Bone marrow smear — 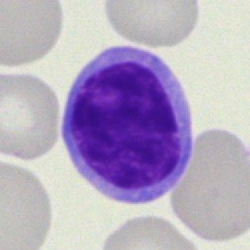 Cell at the center identified as a lymphocyte.